Peripheral blood film; 400×400: 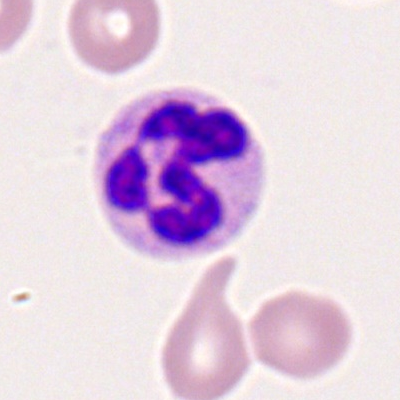Classification = segmented neutrophil.